Bone marrow aspirate smear: 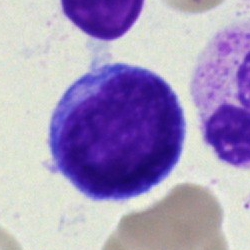

Specimen: bone marrow smear.
Cell: blast.